Bone marrow aspirate smear.
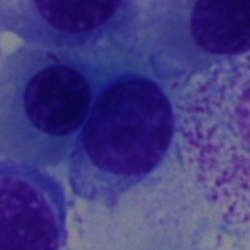Showing a nucleated red blood cell.